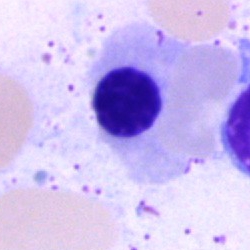
This is an erythroblast.